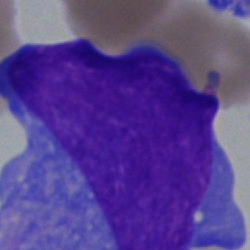 Specimen: bone marrow smear.
Morphological class: blast cell.